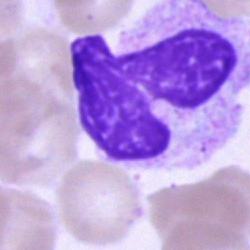 Classification — unidentifiable cell.